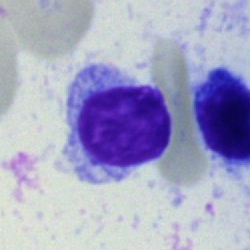
Single-cell crop from a bone marrow smear: lymphocyte.